Bone marrow smear · May-Grünwald-Giemsa stain: 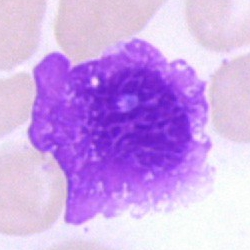

This is an artifact.